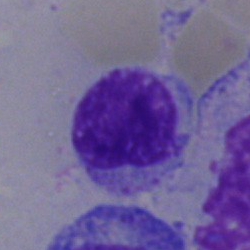Lymphocyte.